Bone marrow smear; image size 250×250.
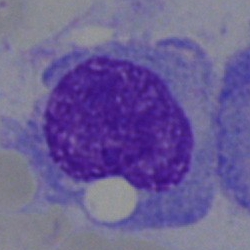
Plasmacyte.